Bone marrow aspirate smear.
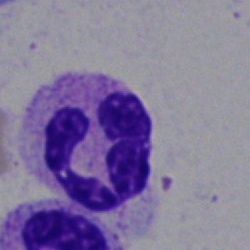

{"cell_type": "neutrophil (segmented)", "lineage": "myeloid"}